Bone marrow aspirate smear:
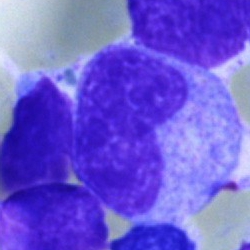 Q: What cell is this?
A: Metamyelocyte.